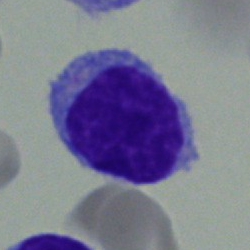

Specimen: bone marrow aspirate smear.
Cell type: lymphocyte.
Lineage: lymphoid.